Bone marrow smear; brightfield microscopy, 40× oil immersion; 250×250 px.
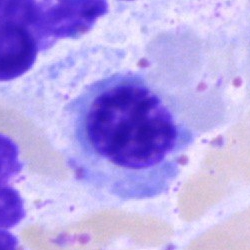 Specimen: bone marrow aspirate smear.
Morphological class: normoblast.
Lineage: erythroid.